Bone marrow aspirate smear
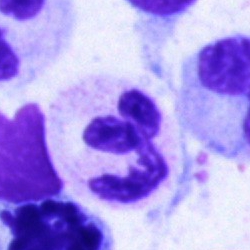
Cell at the center identified as a segmented neutrophil.